400×400 px; brightfield, 100× oil-immersion objective; peripheral blood smear
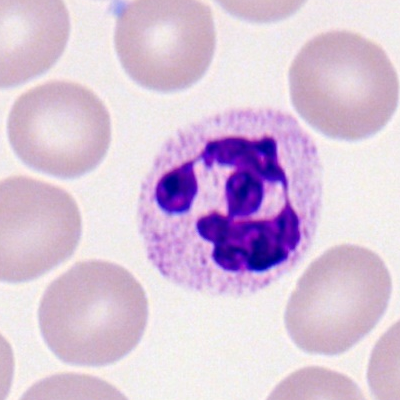Q: Identify the cell.
A: It is a neutrophil (segmented).